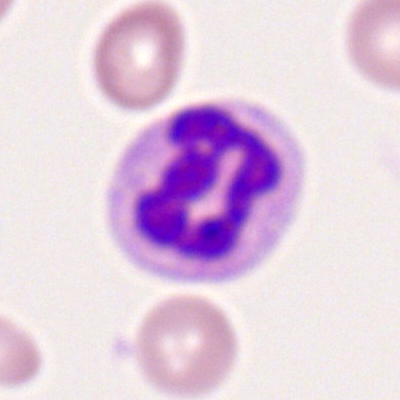

Classification: neutrophil (segmented).